Bone marrow aspirate smear — 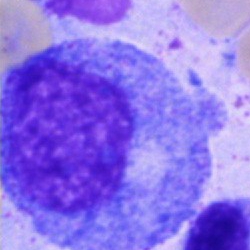

A progranulocyte.